Bone marrow smear
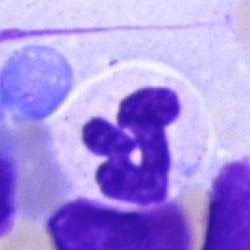
Showing a polymorphonuclear neutrophil.